Bone marrow smear: 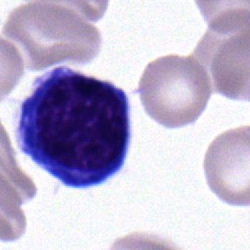

Showing a nucleated red blood cell.